Bone marrow smear; May-Grünwald-Giemsa/Pappenheim stain.
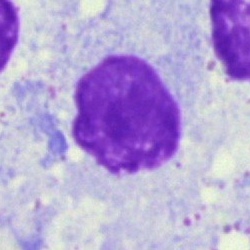
The cell is artifact.